Bone marrow smear
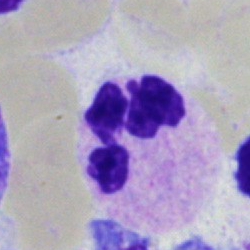Cell at the center identified as a neutrophil (segmented).